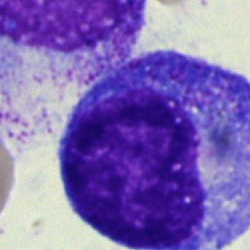

The cell shown is a progranulocyte.